Bone marrow smear; 250 by 250 pixels; May-Grünwald-Giemsa stain:
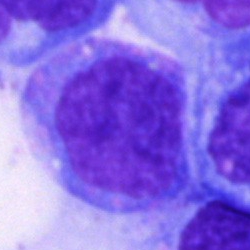
The cell shown is a promyelocyte.